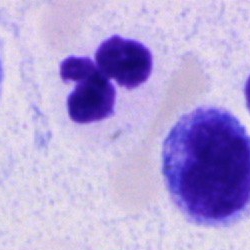
Classification: neutrophil (segmented).